MGG-stained · 40× objective, oil immersion · bone marrow aspirate smear:
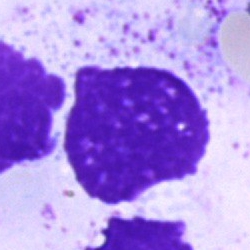The cell shown is an artifact.